May-Grünwald-Giemsa/Pappenheim stain. Bone marrow aspirate smear:
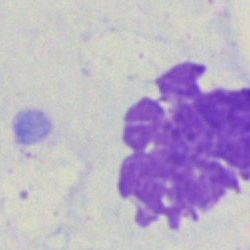
Cell type — artefact.